MGG-stained · bone marrow aspirate smear:
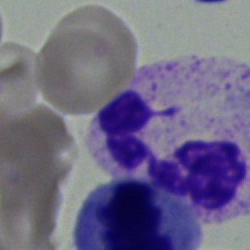The cell type is neutrophil (segmented).